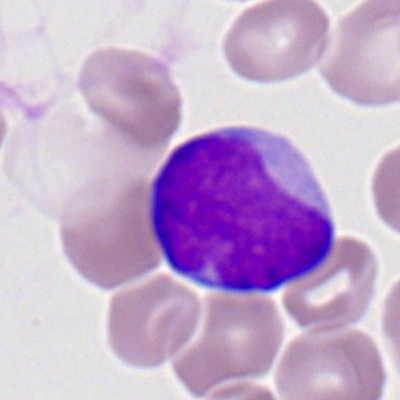

Classification = myeloid blast.